Bone marrow smear — 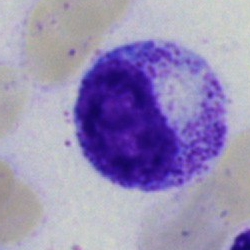 Classification: myelocyte.